May-Grünwald-Giemsa/Pappenheim stain. Bone marrow aspirate smear — 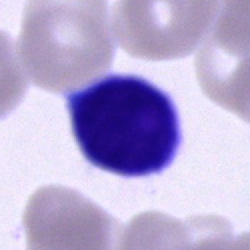

Q: What is the morphological classification of this cell?
A: Lymphocyte.